Bone marrow smear; 40× oil immersion
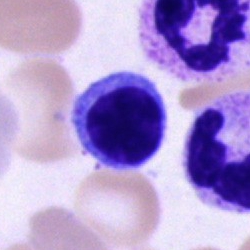
Cell type — lymphocyte.